Peripheral blood film · 100× objective, oil immersion: 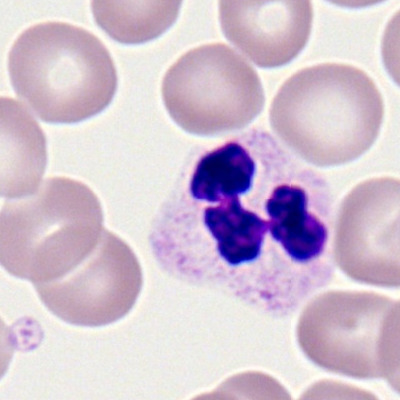Specimen: peripheral blood film.
Cell type: segmented neutrophil.
Lineage: myeloid.